Brightfield, 40× oil-immersion objective. Bone marrow smear. Cropped around one cell: 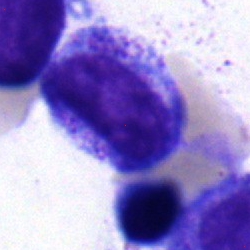

This is a myelocyte.